Peripheral blood film:
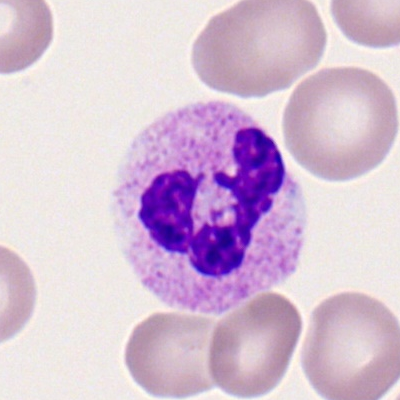
Showing a polymorphonuclear neutrophil.